Bone marrow aspirate smear; 250 by 250 pixels:
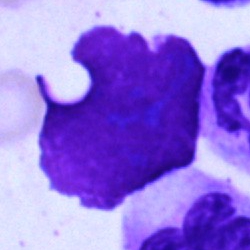 An artifact.